Bone marrow aspirate smear: 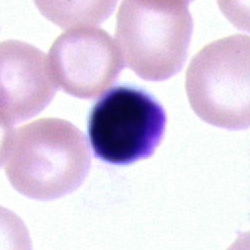
Showing an unidentifiable cell.